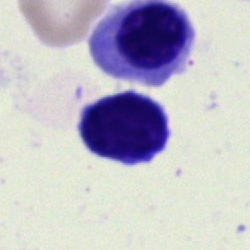

The cell type is lymphocyte.